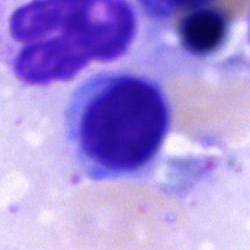Q: What is the morphological classification of this cell?
A: It is a lymphocyte.